Bone marrow aspirate smear · field centered on one cell: 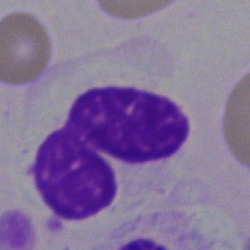
Showing a neutrophil (segmented).